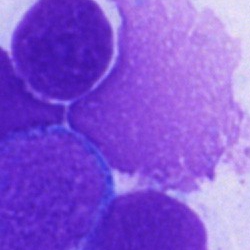
The cell type is artifact.